Brightfield microscopy, 40× oil immersion. Bone marrow aspirate smear:
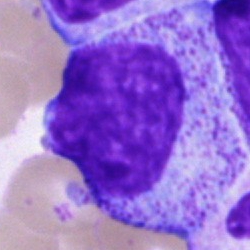
Morphology consistent with a progranulocyte.